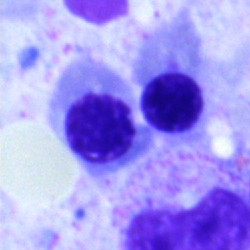 Specimen: bone marrow aspirate smear.
Cell type: nucleated red blood cell.